Bone marrow aspirate smear — 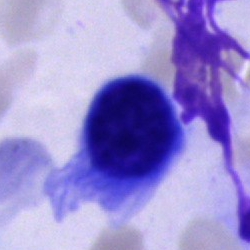

Morphology consistent with an unidentifiable cell.